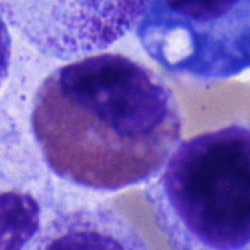
Morphology → eosinophilic granulocyte.